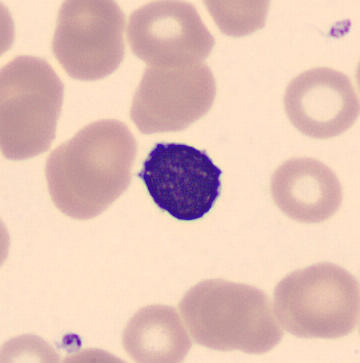
Preparation: Peripheral blood smear · MGG stain.
Cell at the center identified as a lymphocyte.